M8 digital microscope (Precipoint), 100× oil immersion; peripheral blood smear.
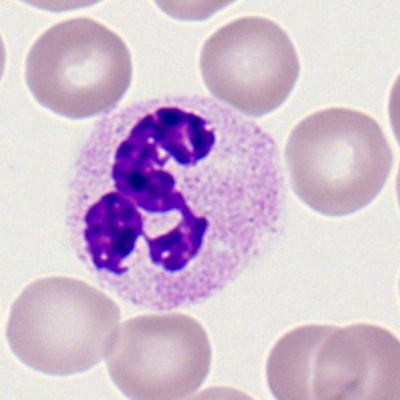 Q: What is the morphological classification of this cell?
A: Segmented neutrophil.